Bone marrow smear. Single-cell crop:
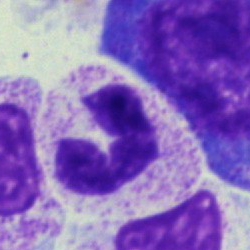

Q: What is the morphological classification of this cell?
A: Neutrophil (segmented).